Bone marrow aspirate smear; 40× objective, oil immersion — 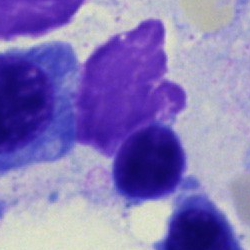 Q: Identify the cell.
A: Nucleated red blood cell.